Bone marrow smear — 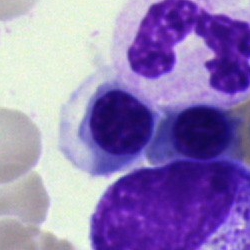

Morphology consistent with a nucleated red cell.